Brightfield, 40× oil-immersion objective; bone marrow smear; cell of interest centered in the field
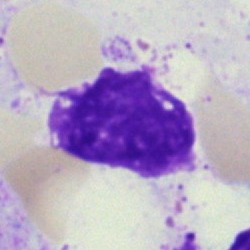Impression — artefact.